Peripheral blood smear; 100× oil immersion; single-cell crop: 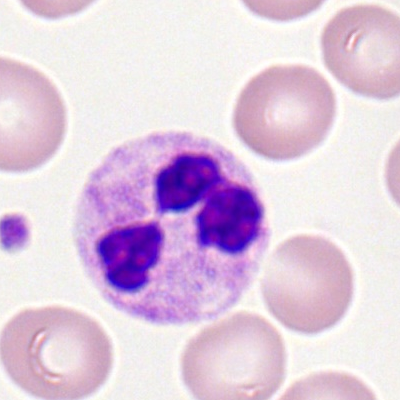{"cell_type": "neutrophil (segmented)", "lineage": "myeloid"}